40× oil immersion; bone marrow aspirate smear: 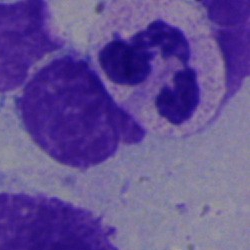

Cell type = neutrophil (segmented).